Bone marrow aspirate smear.
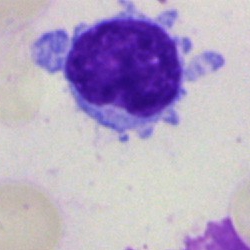Morphological class: lymphocyte.